40× oil immersion · bone marrow aspirate smear · field centered on one cell: 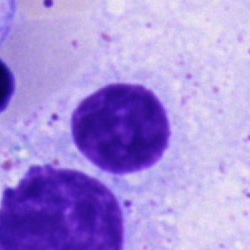 Classification — artifact.